Bone marrow smear.
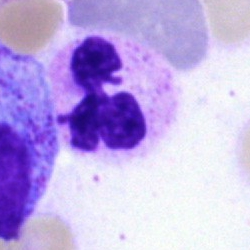Impression → neutrophil (segmented).